Bone marrow aspirate smear:
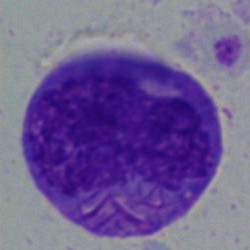

Morphology — cell with bundled Auer rods.